Bone marrow aspirate smear; brightfield, 40× oil-immersion objective; 250×250 px
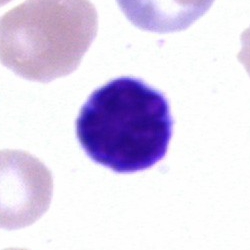Cell = lymphocyte.